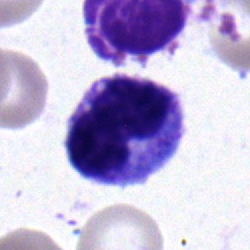

Stab cell.